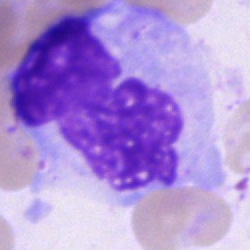Cell type — unidentifiable cell.